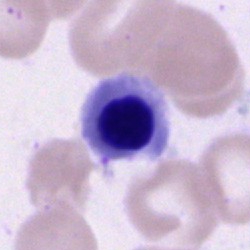
{"cell_type": "nucleated red blood cell", "lineage": "erythroid"}